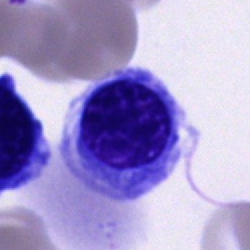
Q: What is shown here?
A: It is a normoblast.